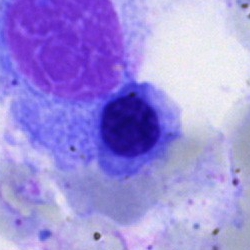 Specimen: bone marrow aspirate smear.
Morphological class: nucleated red cell.